May-Grünwald-Giemsa/Pappenheim stain. Bone marrow aspirate smear:
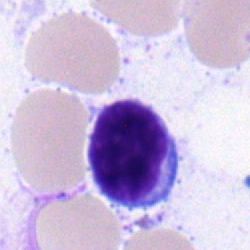

A lymphocyte.